Single-cell crop; bone marrow smear.
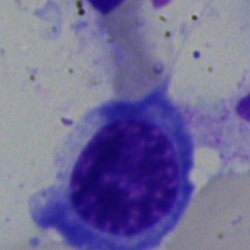

Morphological class = nucleated red blood cell.